Bone marrow smear — 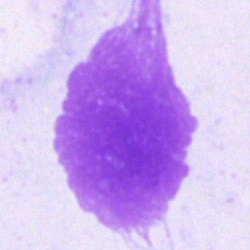 Q: What is shown here?
A: An artefact.